Bone marrow aspirate smear · 250×250 px · May-Grünwald-Giemsa stain.
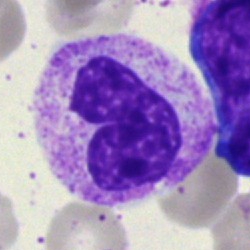 The cell shown is a band-form neutrophil.